Bone marrow smear: 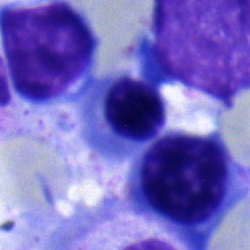

Specimen: bone marrow aspirate smear.
Cell: nucleated red blood cell.